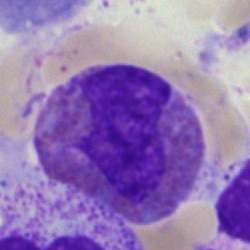
Cell = eosinophil.